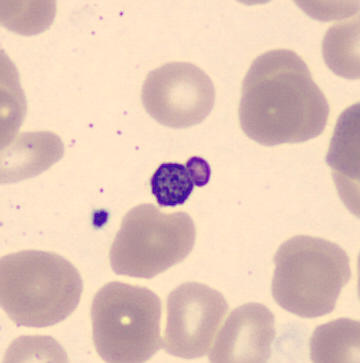

Morphology consistent with a platelet.